Peripheral blood smear; 360×363 px; May-Grünwald-Giemsa-stained
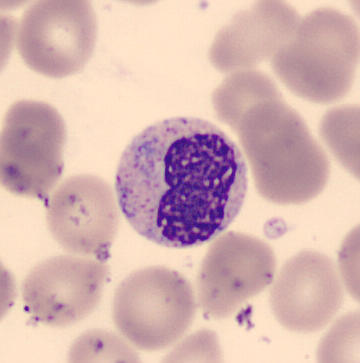
Identified as a metamyelocyte.